Single-cell crop. Peripheral blood smear.
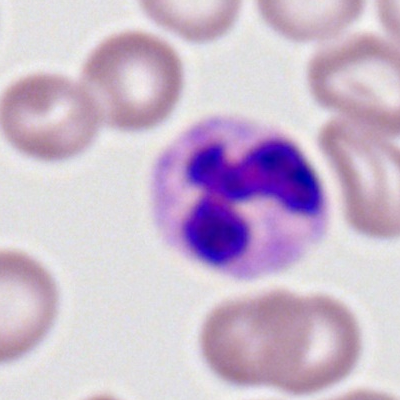
{"cell_type": "segmented neutrophil"}